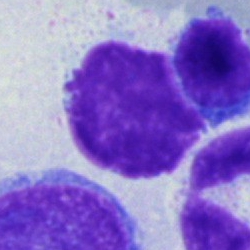
Specimen: bone marrow aspirate smear.
Cell: artifact.